Bone marrow smear. 250×250 px
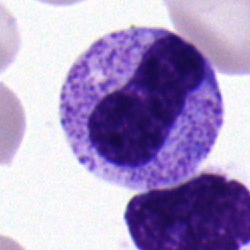
A band neutrophil.